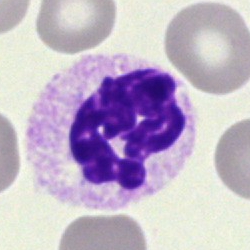 Morphology consistent with a neutrophil (segmented).